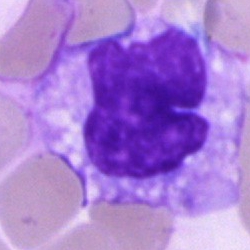 Specimen: bone marrow smear.
Cell type: monocyte.
Lineage: myeloid.